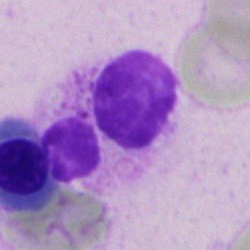
Classification — artifact.